Bone marrow smear. 250×250 px: 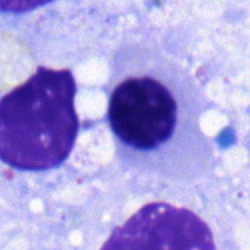

Nucleated red blood cell.